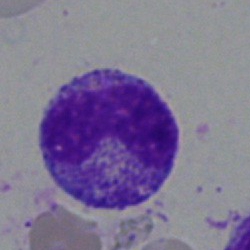
Q: What is shown here?
A: This is a stab cell.